Bone marrow smear:
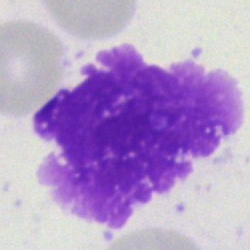
Showing an artefact.